Bone marrow smear; cropped around one cell; 40× oil immersion.
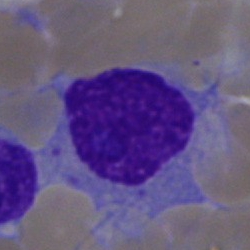Cell at the center identified as a plasmacyte.